Cropped around one cell; 40× objective, oil immersion; bone marrow smear: 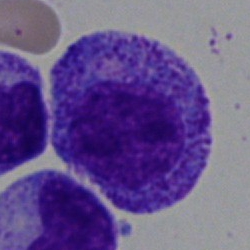Impression — progranulocyte.